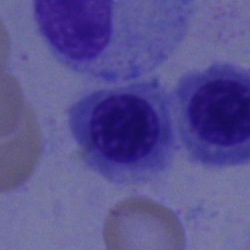This is an erythroblast.